Bone marrow smear: 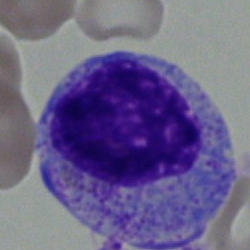{"cell_type": "progranulocyte", "lineage": "myeloid"}